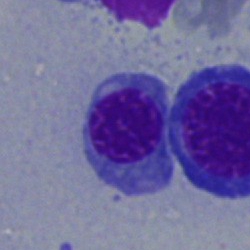
Classification: nucleated red cell.